Cell of interest centered in the field · bone marrow smear:
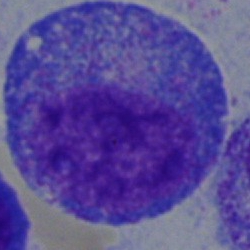
Specimen: bone marrow smear.
Classification: promyelocyte.
Lineage: myeloid.